May-Grünwald-Giemsa stain. Brightfield microscopy, 40× oil immersion. Bone marrow smear — 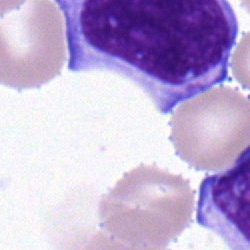
Lymphocyte.